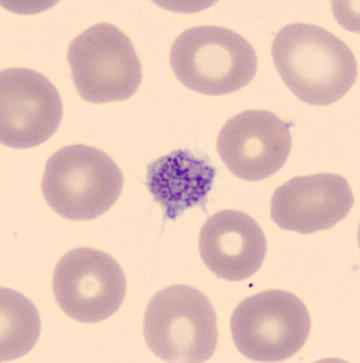
Morphology consistent with a platelet. Preparation: Peripheral blood film. May Grünwald-Giemsa stain.